Bone marrow smear.
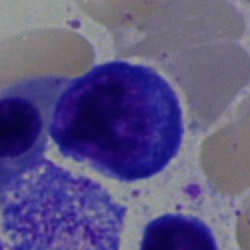

Morphology consistent with a normoblast.